Bone marrow smear — 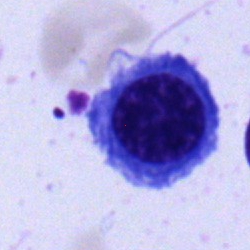 Specimen: bone marrow smear.
Cell: nucleated red cell.
Lineage: erythroid.